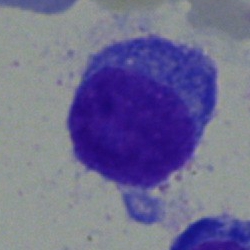Bone marrow smear showing a plasma cell.